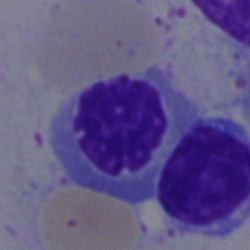 This is a nucleated red cell.